Cropped around one cell · bone marrow aspirate smear.
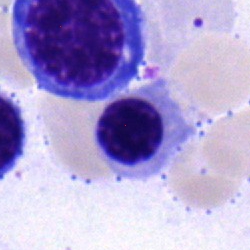

Cell type = erythroblast.